Single-cell crop. Bone marrow smear:
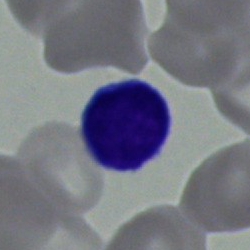{"cell_type": "lymphocyte", "lineage": "lymphoid"}